Bone marrow aspirate smear.
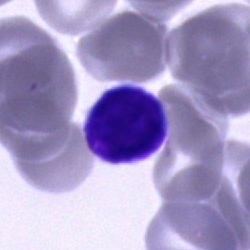 This is a lymphocyte.